Bone marrow smear:
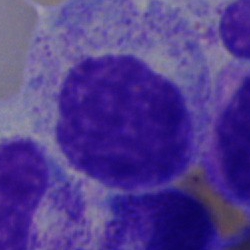Specimen: bone marrow smear.
Classification: myelocyte.